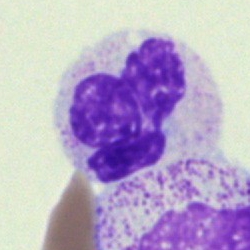
The morphological class is neutrophil (segmented).